Cell of interest centered in the field · 360 by 363 pixels · peripheral blood smear — 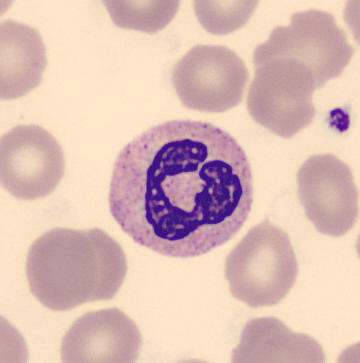

Cell type = neutrophil (band).